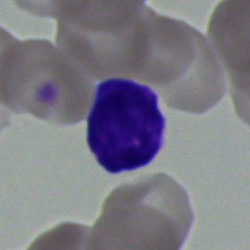 Classification — lymphocyte.